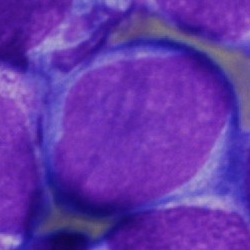
Specimen: bone marrow aspirate smear.
Classification: blast.